Bone marrow aspirate smear; cropped around one cell; 250×250
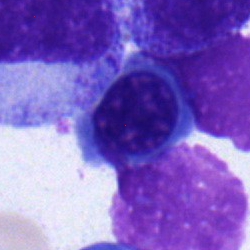 Showing a nucleated red blood cell.